250 by 250 pixels; brightfield microscopy, 40× oil immersion; bone marrow smear
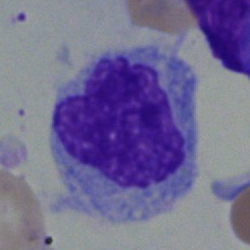 Q: What type of cell is this?
A: It is a monocyte.